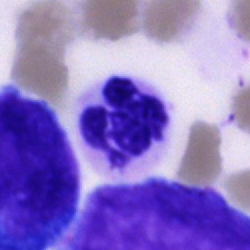
Bone marrow aspirate smear, cell at the center — polymorphonuclear neutrophil.